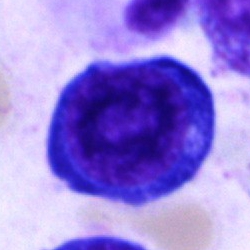

Specimen: bone marrow smear.
Morphological class: pronormoblast.